400 by 400 pixels. Peripheral blood smear — 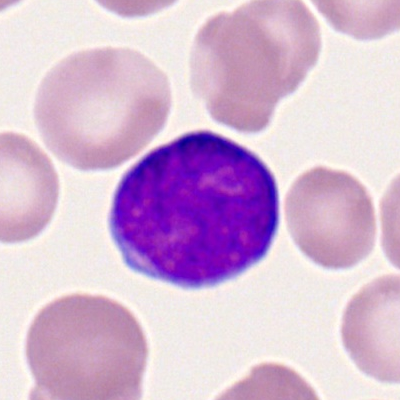
Morphology consistent with a lymphocyte.